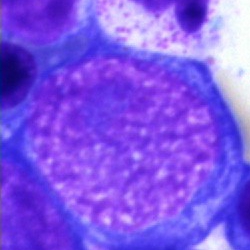
Specimen: bone marrow smear.
Cell type: pronormoblast.